MGG-stained · bone marrow smear · single-cell crop: 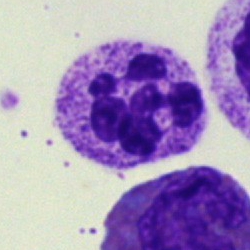Q: What is shown here?
A: It is a neutrophil (segmented).